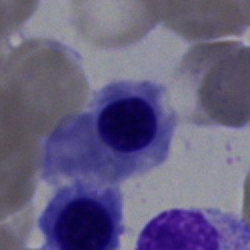
Morphological class: erythroblast.